Bone marrow aspirate smear. Brightfield microscopy, 40× oil immersion.
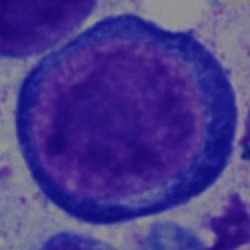

Cell type = pronormoblast.